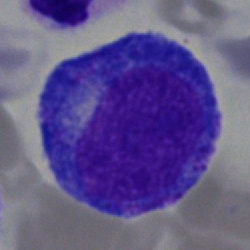

The classification is progranulocyte.